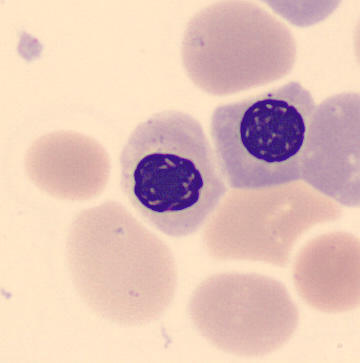

Q: What type of cell is this?
A: Nucleated red cell.